Bone marrow smear: 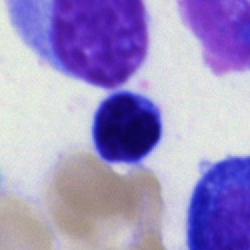 Morphology — lymphocyte.